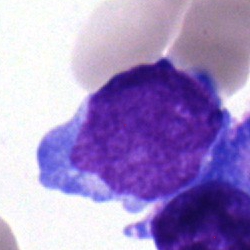 {"cell_type": "blast"}